Cropped around one cell; bone marrow aspirate smear: 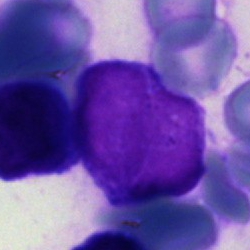 Morphology consistent with a blast.